Bone marrow smear; May-Grünwald-Giemsa stain; field centered on one cell
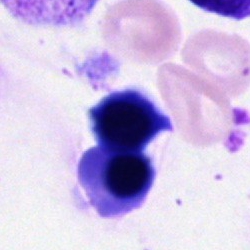 Classification — nucleated red blood cell.